Bone marrow smear
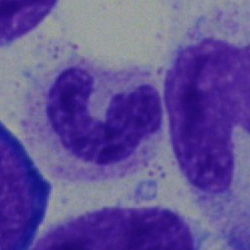
Impression → neutrophil (band).